Bone marrow aspirate smear: 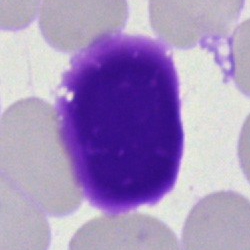Morphological class — artifact.